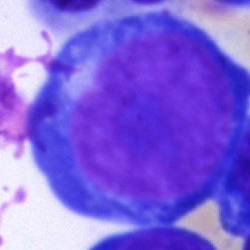
Q: Which cell type is shown here?
A: Pronormoblast.